Bone marrow aspirate smear — 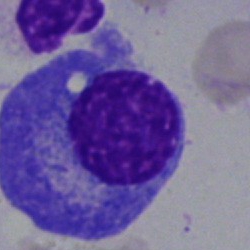 Plasmacyte.